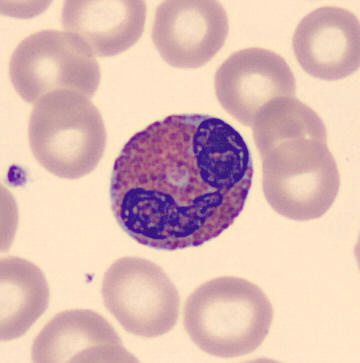

Peripheral blood smear showing an eosinophil.